Romanowsky stain. Brightfield, 100× oil-immersion objective. Peripheral blood film — 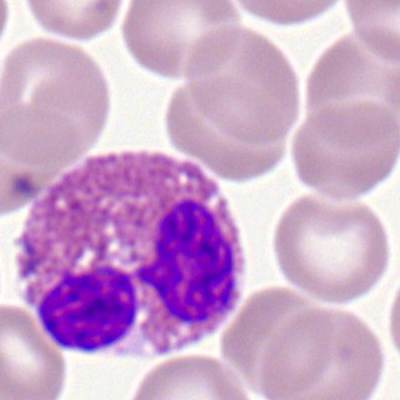Morphology consistent with an eosinophil.